Pappenheim-stained. Bone marrow smear
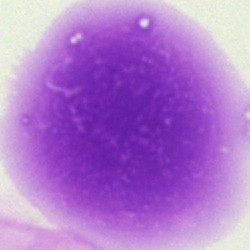 Morphological class = artefact.